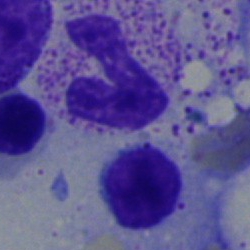 Cell type: band neutrophil.